Bone marrow aspirate smear · image size 250×250 · May-Grünwald-Giemsa stain.
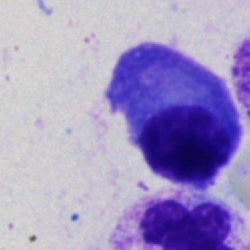 Morphological class — plasma cell.